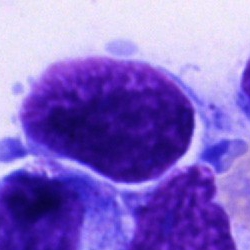

Classification: artifact.